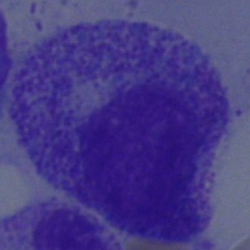
Impression — myelocyte.